Bone marrow aspirate smear: 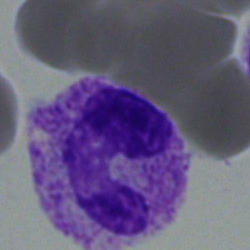 Cell at the center identified as a band-form neutrophil.